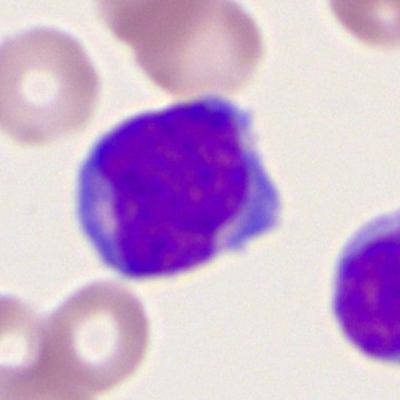
Showing a myeloblast.